May-Grünwald-Giemsa/Pappenheim stain; bone marrow smear; brightfield microscopy, 40× oil immersion:
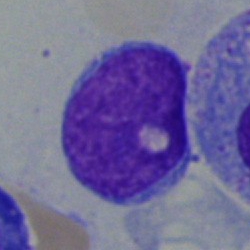This is a blast cell.